Single-cell crop. Peripheral blood smear: 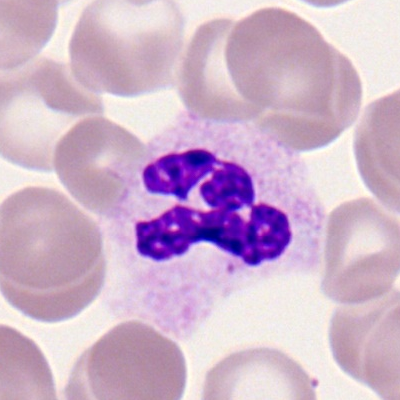Impression — polymorphonuclear neutrophil.